Bone marrow aspirate smear: 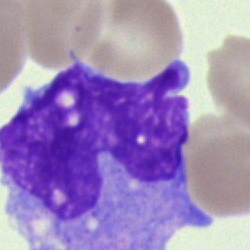 {"cell_type": "monocyte"}